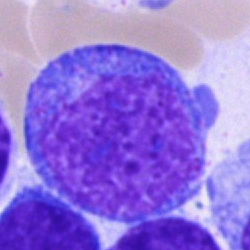
Q: What is the morphological classification of this cell?
A: It is a promyelocyte.